Bone marrow aspirate smear:
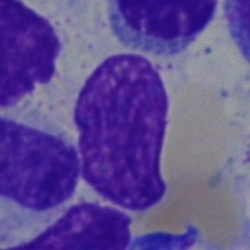
Cell: artefact.